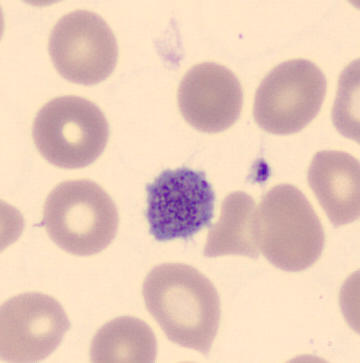 Classification — platelet (thrombocyte). Peripheral blood film.